250×250; bone marrow smear: 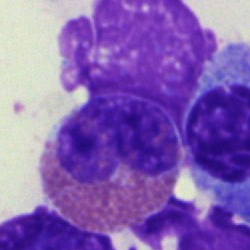Q: What cell is this?
A: An eosinophil.